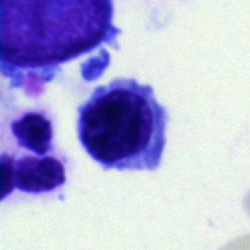
Morphology → nucleated red blood cell.